250 by 250 pixels. 40× oil immersion. Bone marrow smear
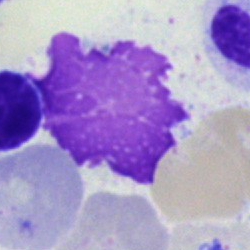 Morphology — artifact.